Image size 400×400. Peripheral blood smear — 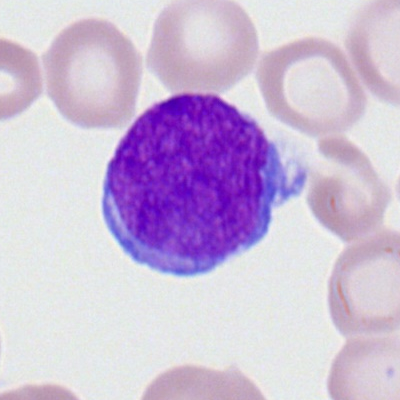Q: What cell is this?
A: It is a myeloblast.